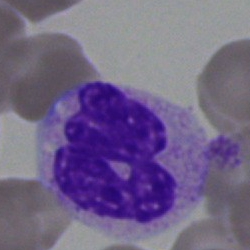 Specimen: bone marrow aspirate smear.
Morphological class: neutrophil (segmented).